Bone marrow smear — 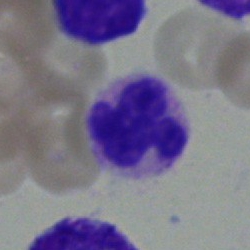
Q: Identify the cell.
A: A segmented neutrophil.